Bone marrow smear: 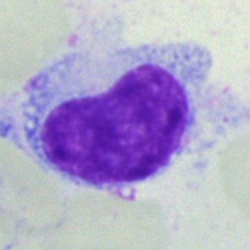 A hairy cell.